Romanowsky-stained. 400×400. Peripheral blood film: 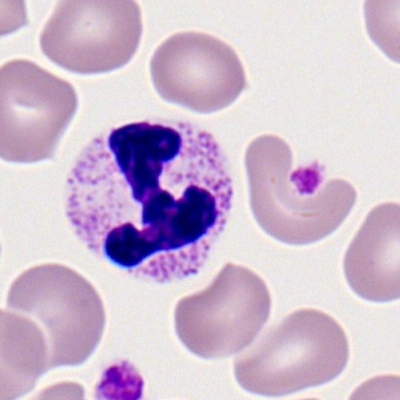
Showing a segmented neutrophil.